Peripheral blood film
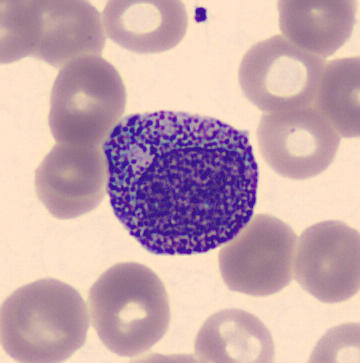 Impression — promyelocyte.